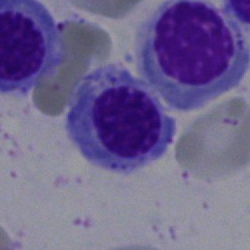 Q: What cell is this?
A: Nucleated red cell.